Field centered on one cell · bone marrow smear
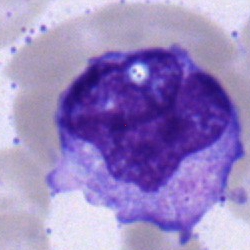 A monocyte.